May-Grünwald-Giemsa stain; bone marrow aspirate smear; brightfield, 40× oil-immersion objective.
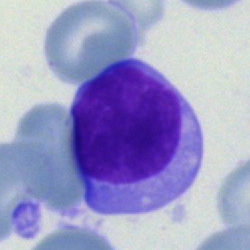 Q: What is the morphological classification of this cell?
A: A lymphocyte.